Bone marrow aspirate smear — 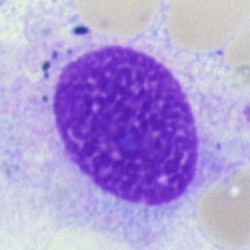 Morphology — artifact.